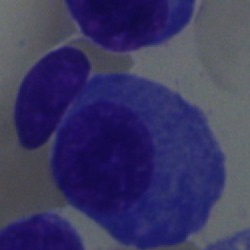 {"cell_type": "plasmacyte", "lineage": "lymphoid"}